Bone marrow smear
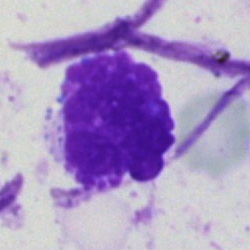

This is an artefact.